Bone marrow smear · Pappenheim-stained: 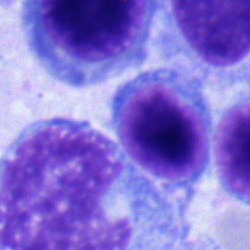 Specimen: bone marrow smear.
Cell: nucleated red blood cell.
Lineage: erythroid.